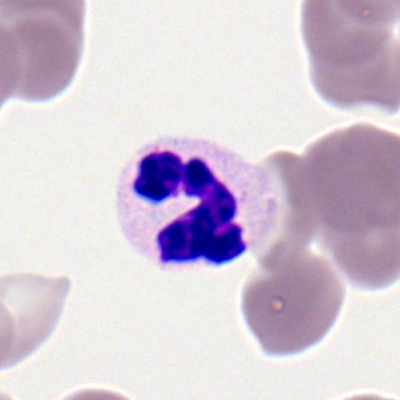A polymorphonuclear neutrophil on a peripheral blood smear.